Bone marrow aspirate smear · image size 250×250 · cell of interest centered in the field — 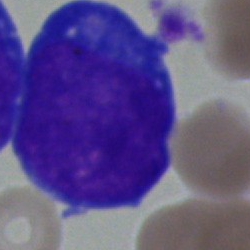

The cell shown is a blast.